Bone marrow aspirate smear. Cropped around one cell. Brightfield, 40× oil-immersion objective:
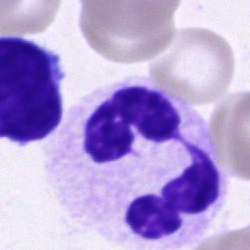

Morphological class: segmented neutrophil.